Bone marrow aspirate smear.
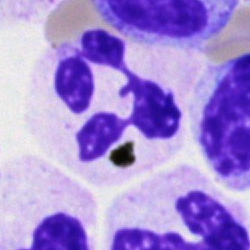 The classification is segmented neutrophil.